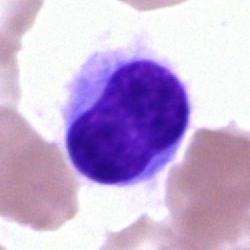
This is a hairy cell.